Bone marrow smear: 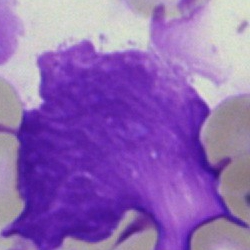 Impression — artefact.